Bone marrow aspirate smear
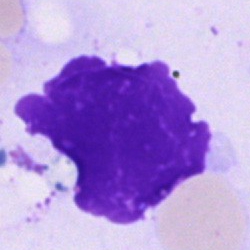 Artefact.